Cell of interest centered in the field · bone marrow smear · brightfield microscopy, 40× oil immersion: 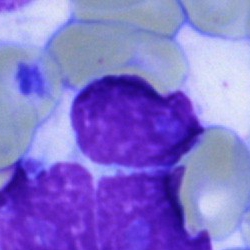

An artefact.